May-Grünwald-Giemsa stain · 250×250 · bone marrow smear.
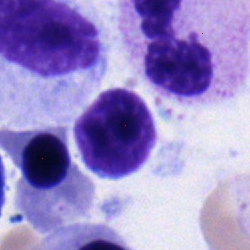Specimen: bone marrow aspirate smear.
Classification: neutrophil (band).